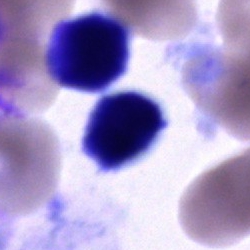 Classification = unidentifiable cell.